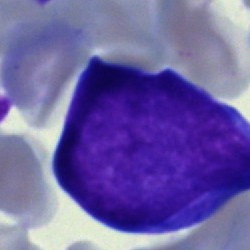Bone marrow aspirate smear, cell at the center — immature lymphocyte.